May-Grünwald-Giemsa stain. 250×250 px. Bone marrow aspirate smear — 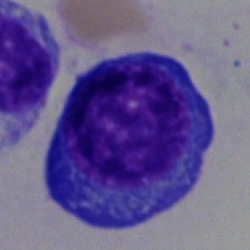 The cell shown is a blast.